Bone marrow smear. Field centered on one cell. May-Grünwald-Giemsa stain.
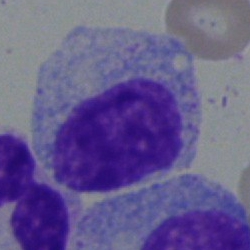
{"cell_type": "myelocyte"}